Peripheral blood smear
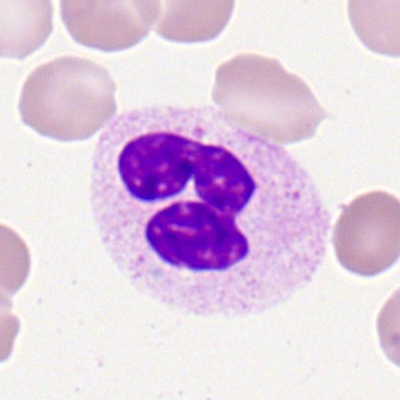 Showing a neutrophil (segmented).